Bone marrow smear · cropped around one cell: 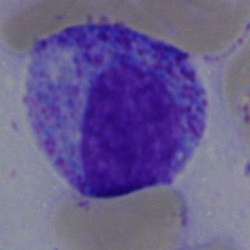

A myelocyte.